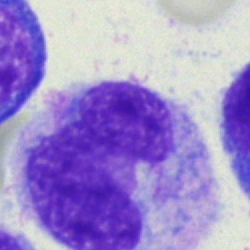 A monocyte.